Bone marrow smear. 250×250. Field centered on one cell — 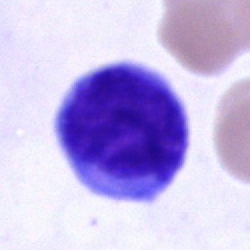The cell shown is a blast.